Bone marrow smear; cropped around one cell: 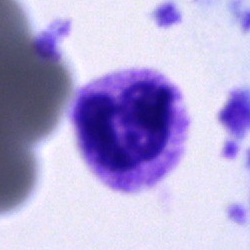
Cell type: segmented neutrophil.